Bone marrow aspirate smear · field centered on one cell.
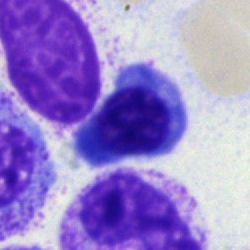
Nucleated red blood cell.